Bone marrow aspirate smear; MGG-stained — 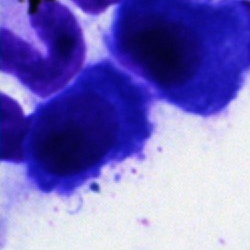

A plasma cell.